Bone marrow smear: 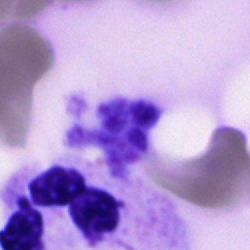

Specimen: bone marrow smear.
Classification: segmented neutrophil.
Lineage: myeloid.